Bone marrow smear · 250×250 px: 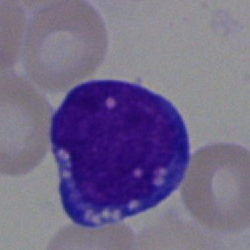Specimen: bone marrow smear.
Classification: blast.